Bone marrow smear.
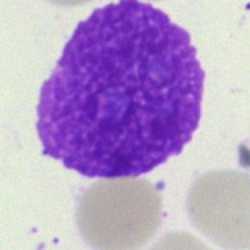Morphology — artifact.